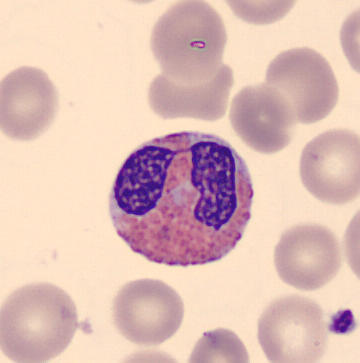 Morphological class = eosinophilic granulocyte. Acquisition: Peripheral blood smear.